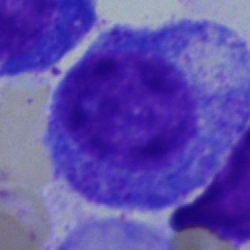{"cell_type": "progranulocyte"}